Peripheral blood smear
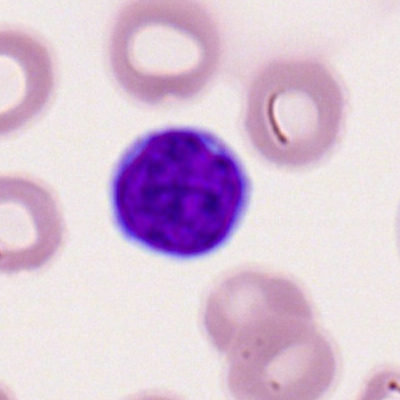 Impression → typical lymphocyte.